Bone marrow smear · MGG-stained
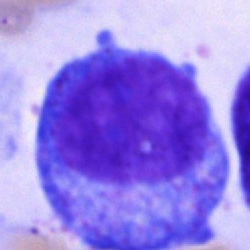 Morphological class: promyelocyte.